Bone marrow smear. 40× objective, oil immersion.
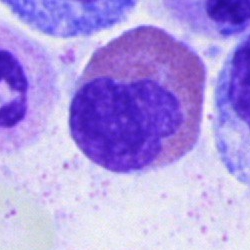
Cell — eosinophilic granulocyte.